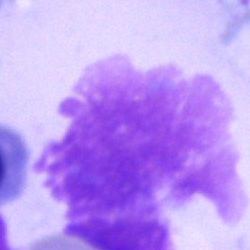The classification is artefact.